Cell of interest centered in the field; brightfield microscopy, 40× oil immersion; bone marrow aspirate smear:
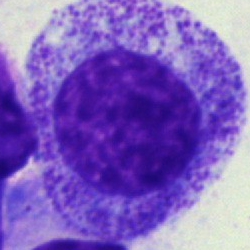Progranulocyte.